Peripheral blood smear. 100× oil immersion — 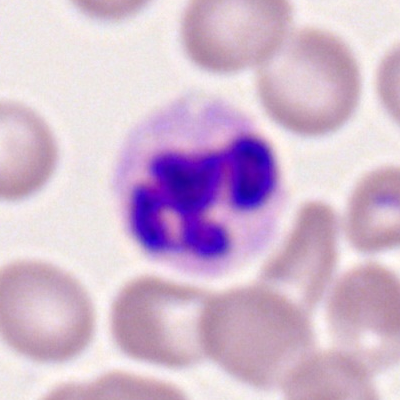

This is a polymorphonuclear neutrophil.